May-Grünwald-Giemsa/Pappenheim stain · bone marrow aspirate smear · field centered on one cell
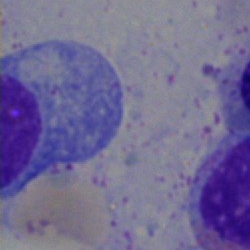
The cell type is erythroblast.